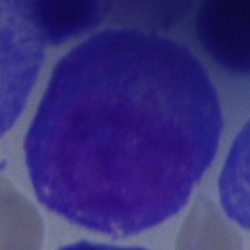
The cell shown is a progranulocyte.